Bone marrow smear — 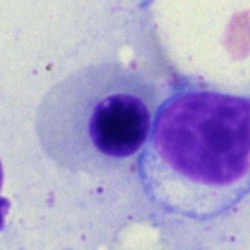 Morphology — erythroblast.